Peripheral blood smear: 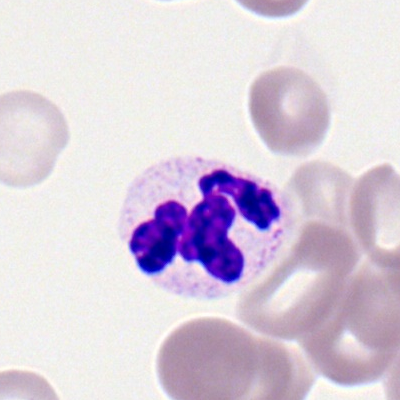

Specimen: peripheral blood smear.
Morphological class: neutrophil (segmented).
Lineage: myeloid.